Bone marrow smear:
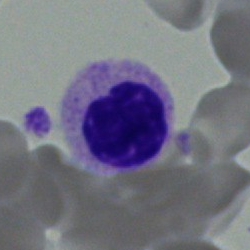
Specimen: bone marrow smear.
Cell type: myelocyte.
Lineage: myeloid.